Bone marrow smear — 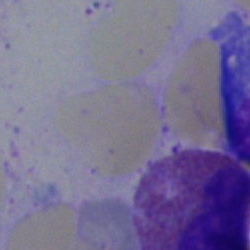Cell at the center identified as an artefact.